Peripheral blood smear; May-Grünwald-Giemsa-stained — 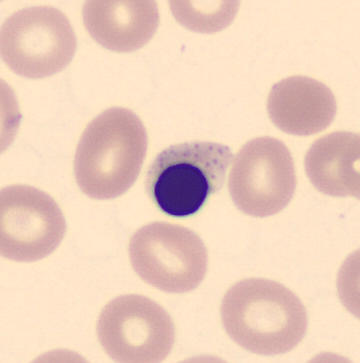

Cell — nucleated red cell.